Field centered on one cell · bone marrow aspirate smear · brightfield, 40× oil-immersion objective
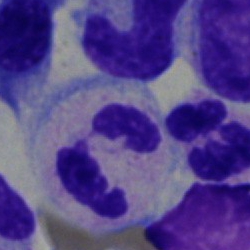
Morphology → segmented neutrophil.